May-Grünwald-Giemsa/Pappenheim stain · bone marrow aspirate smear
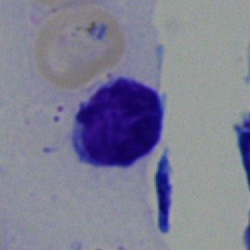
Q: What is shown here?
A: This is a lymphocyte.